Bone marrow smear — 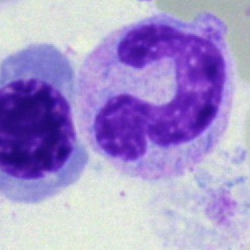
A monocyte.